Bone marrow aspirate smear · cropped around one cell · 250×250 — 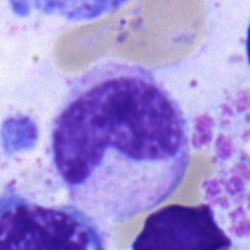
Cell — metamyelocyte.